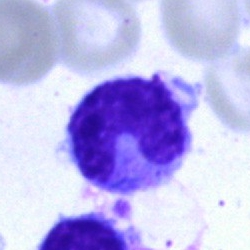

A stab cell on a bone marrow smear.